Bone marrow aspirate smear; image size 250×250:
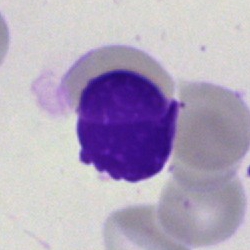Specimen: bone marrow smear.
Cell type: artifact.